40× oil immersion; bone marrow aspirate smear; image size 250×250 — 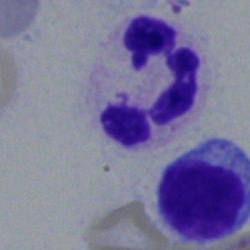
{"cell_type": "neutrophil (segmented)"}